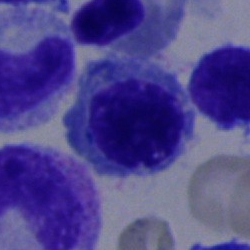 A nucleated red cell on a bone marrow smear.